Bone marrow smear.
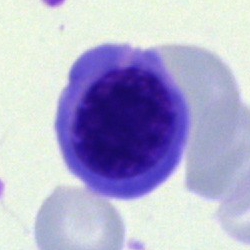
Showing a nucleated red blood cell.